Bone marrow smear · brightfield, 40× oil-immersion objective — 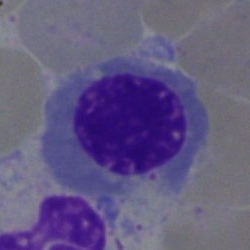Morphological class: nucleated red blood cell.